250 by 250 pixels. Bone marrow smear — 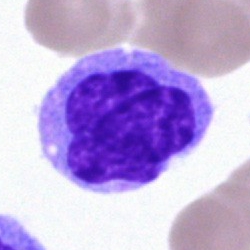

Classification = monocyte.